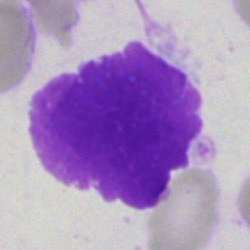
Cell: artifact.